Bone marrow aspirate smear; May-Grünwald-Giemsa stain: 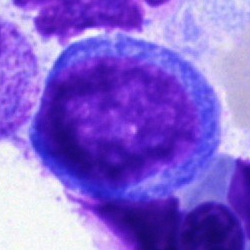 A blast.